Bone marrow aspirate smear: 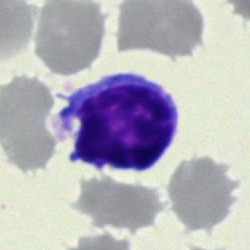

This is a lymphocyte.